Field centered on one cell; bone marrow aspirate smear; May-Grünwald-Giemsa/Pappenheim stain — 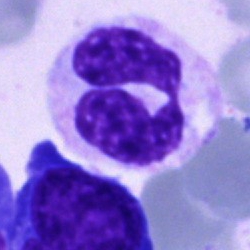Morphology consistent with a segmented neutrophil.